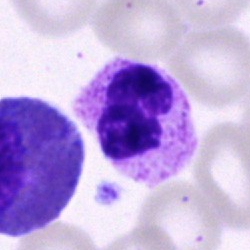 The cell type is polymorphonuclear neutrophil.